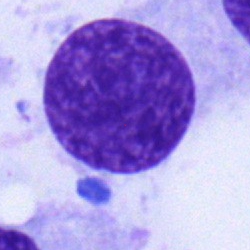Plasma cell.